Bone marrow aspirate smear — 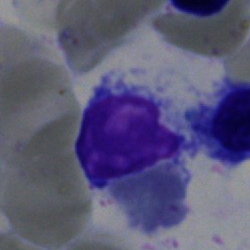 Impression → artifact.